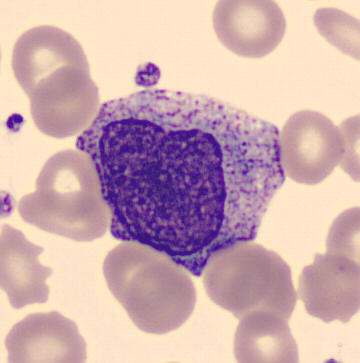
Classification: promyelocyte.
Peripheral blood film.